Automated cell imaging (CellaVision DM96). Peripheral blood smear — 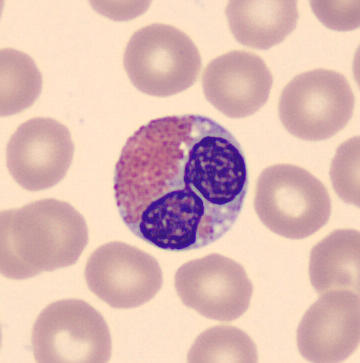 Classification: eosinophilic granulocyte.